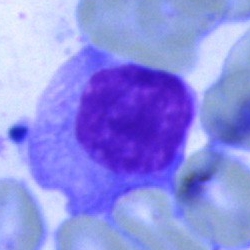

Specimen: bone marrow aspirate smear.
Morphological class: plasma cell.
Lineage: lymphoid.